Bone marrow smear; brightfield microscopy, 40× oil immersion; image size 250×250:
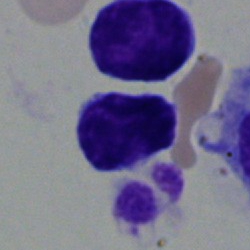

The cell shown is a lymphocyte.